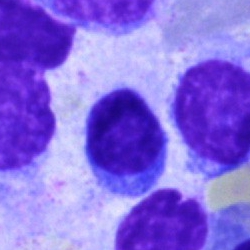A lymphocyte.